Bone marrow aspirate smear. Single-cell crop. Pappenheim-stained:
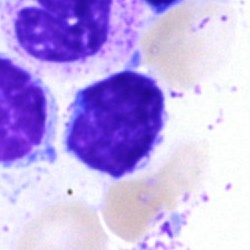
Morphology → lymphocyte.